Bone marrow aspirate smear; May-Grünwald-Giemsa/Pappenheim stain: 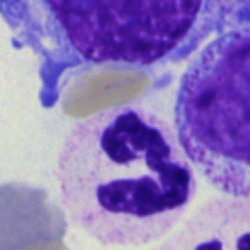
A segmented neutrophil.